Bone marrow aspirate smear — 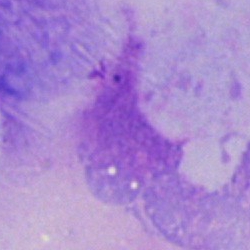

Specimen: bone marrow smear.
Cell type: artifact.